Field centered on one cell · bone marrow smear · May-Grünwald-Giemsa/Pappenheim stain.
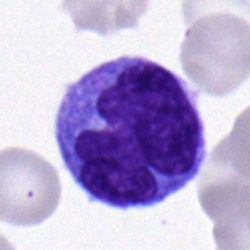 Cell type — monocyte.